Bone marrow smear:
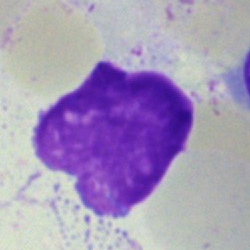Artefact.